Bone marrow aspirate smear; 250×250 px — 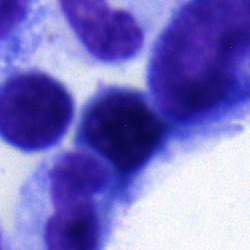Morphology consistent with an erythroblast.